360 by 363 pixels · peripheral blood smear · May Grünwald-Giemsa stain
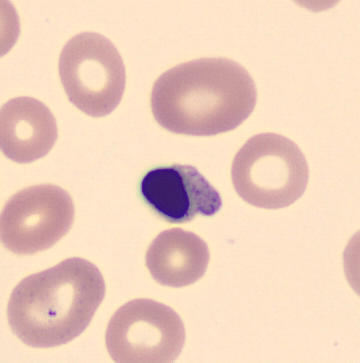
An erythroblast.